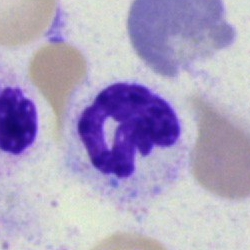

Morphology → neutrophil (segmented).